250 by 250 pixels · bone marrow smear — 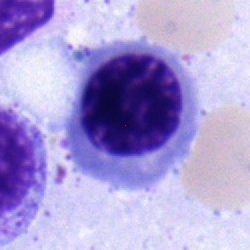Showing an erythroblast.